Bone marrow smear: 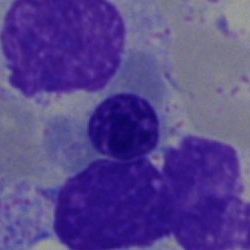

The cell is nucleated red cell.